Bone marrow smear: 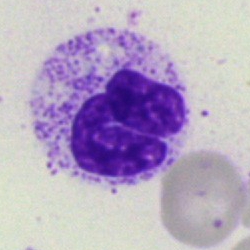

Impression → neutrophil (segmented).